Peripheral blood film: 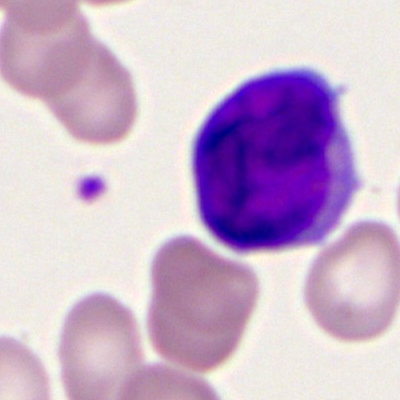 The cell is myeloid blast.